MGG stain. Peripheral blood film: 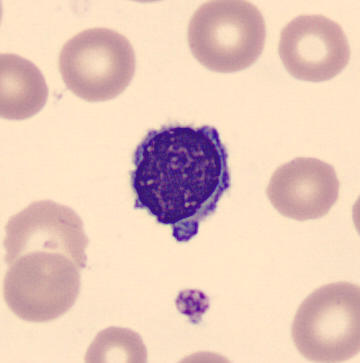Lymphocyte.